Bone marrow smear; 40× objective, oil immersion:
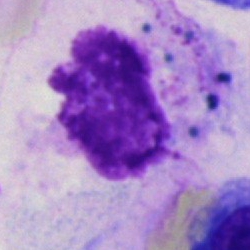

Cell type = artefact.